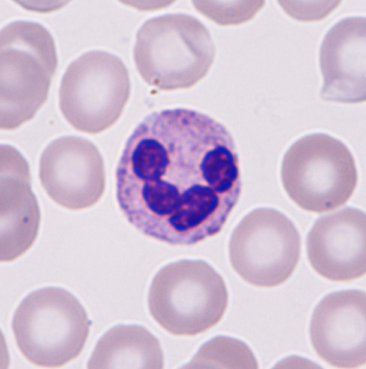
Acquisition: Peripheral blood film.
The cell is neutrophil.